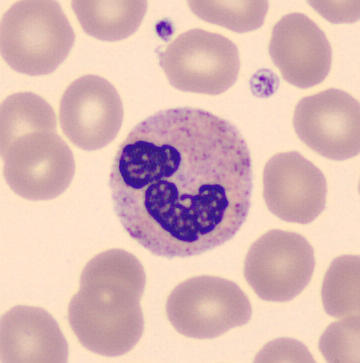Q: What type of cell is this?
A: This is a segmented neutrophil.